40× objective, oil immersion. Bone marrow aspirate smear
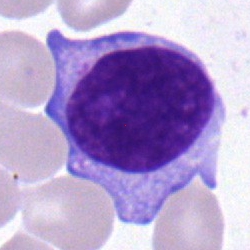Specimen: bone marrow smear.
Cell: lymphocyte.